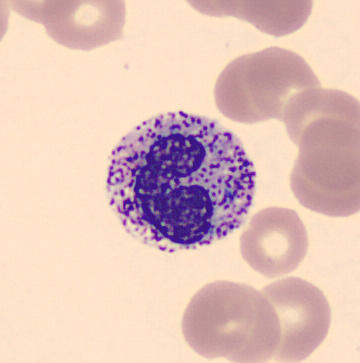 Cell = band-form neutrophil.

Peripheral blood film · imaged on a CellaVision DM96 analyser · field centered on one cell.